Peripheral blood smear · cell of interest centered in the field
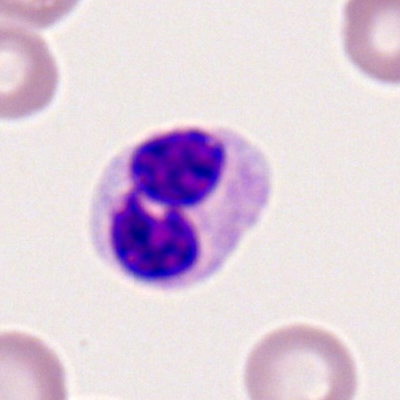

Morphology → polymorphonuclear neutrophil.